Bone marrow aspirate smear:
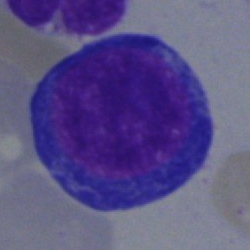Specimen: bone marrow smear.
Cell: nucleated red cell.